Brightfield microscopy, 40× oil immersion. Bone marrow smear. Single-cell crop.
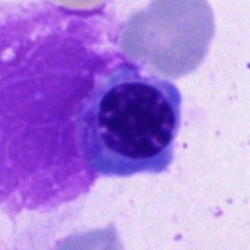 Showing a normoblast.